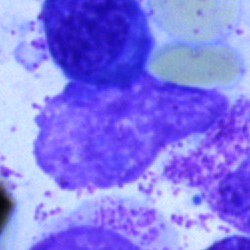
Classification = artefact.